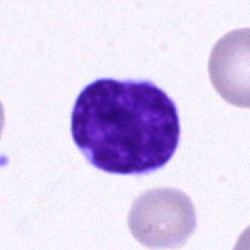Morphological class — lymphocyte.